Bone marrow aspirate smear: 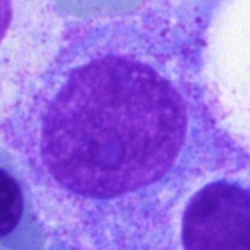

Specimen: bone marrow aspirate smear.
Cell type: myelocyte.
Lineage: myeloid.